May-Grünwald-Giemsa stain. Bone marrow aspirate smear: 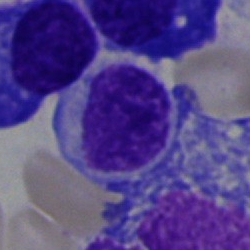Showing a lymphocyte.